Bone marrow smear. Brightfield microscopy, 40× oil immersion: 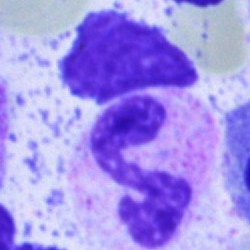

Morphology — segmented neutrophil.